Single-cell crop; bone marrow smear; 250×250.
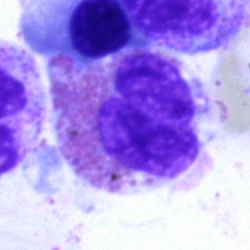
Morphological class — eosinophilic granulocyte.